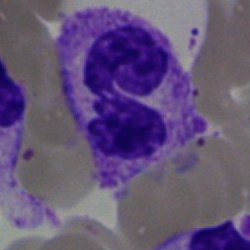{"cell_type": "polymorphonuclear neutrophil"}